Bone marrow aspirate smear
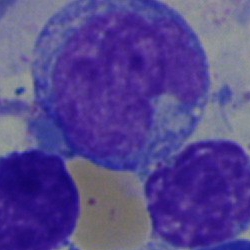

Impression — blast.